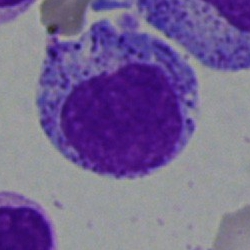
Specimen: bone marrow aspirate smear.
Cell: myelocyte.